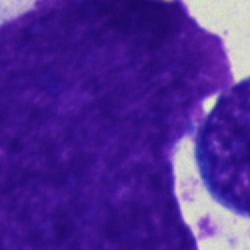

Q: What is shown here?
A: Artefact.